Bone marrow smear:
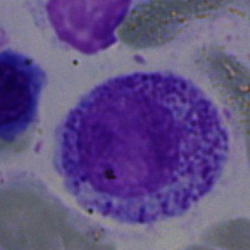 Cell = myelocyte.